Bone marrow aspirate smear: 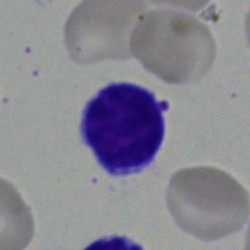Q: What is the morphological classification of this cell?
A: Lymphocyte.